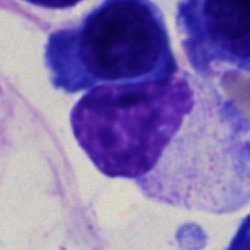 Morphology → myelocyte.